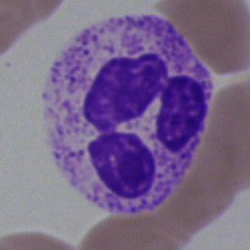

This is a neutrophil (segmented).